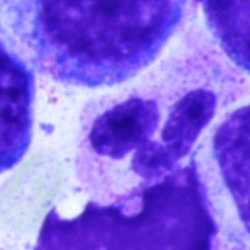Cell — neutrophil (segmented).